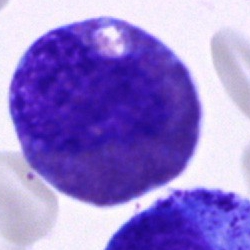The cell shown is an eosinophil.